Bone marrow smear — 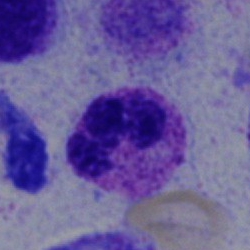 This is a polymorphonuclear neutrophil.